Bone marrow aspirate smear · brightfield, 40× oil-immersion objective · Pappenheim-stained:
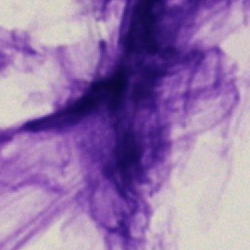

The classification is artifact.